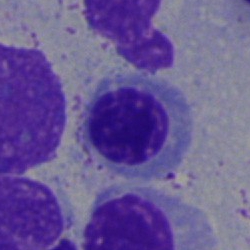 Q: What is the morphological classification of this cell?
A: Nucleated red blood cell.